Bone marrow smear. 40× oil immersion:
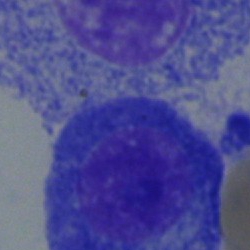

{"cell_type": "plasmacyte"}